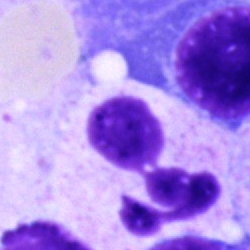Morphological class: polymorphonuclear neutrophil.